40× oil immersion · bone marrow smear — 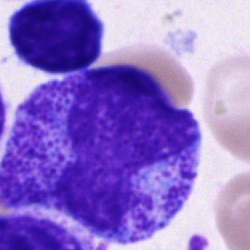Promyelocyte.